Bone marrow smear.
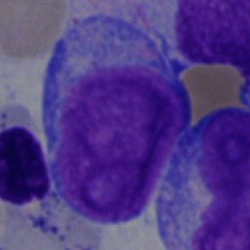 Q: What type of cell is this?
A: It is a blast cell.